Bone marrow smear:
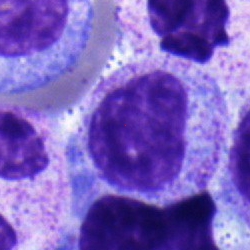Cell at the center identified as a myelocyte.